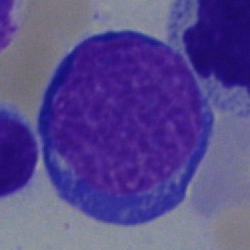
Specimen: bone marrow smear.
Cell type: proerythroblast.